Bone marrow aspirate smear; 40× oil immersion — 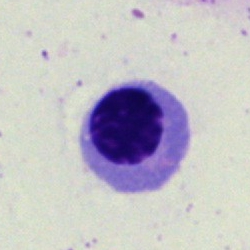

Cell = normoblast.